Bone marrow smear:
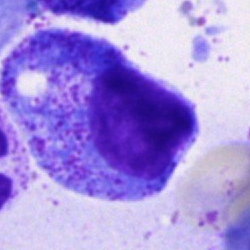
Cell = promyelocyte.